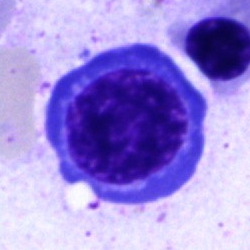Q: What is the morphological classification of this cell?
A: An erythroblast.